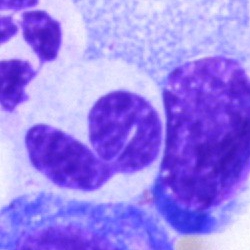The cell is polymorphonuclear neutrophil.